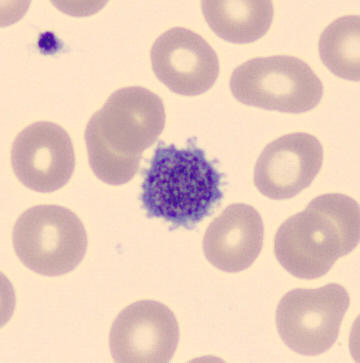 Morphology → platelet.
Image: Peripheral blood smear.